Bone marrow aspirate smear · field centered on one cell: 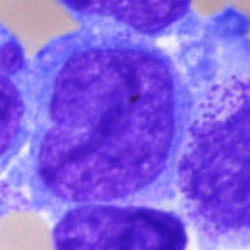

Cell type: blast.